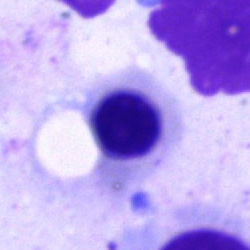 Q: What cell is this?
A: It is a nucleated red cell.